40× objective, oil immersion. May-Grünwald-Giemsa stain. Bone marrow aspirate smear — 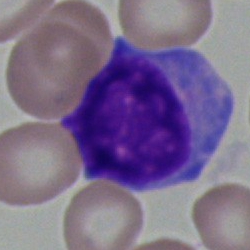

Impression → blast cell.